M8 digital microscope (Precipoint), 100× oil immersion · Romanowsky stain · peripheral blood smear
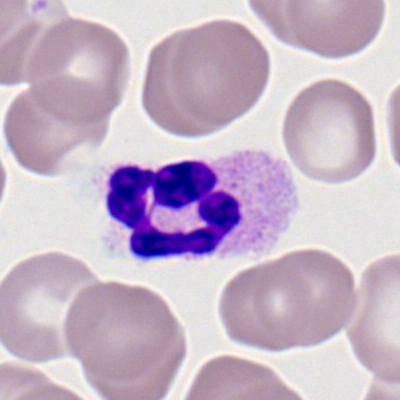

Cell at the center identified as a neutrophil (segmented).